Bone marrow smear: 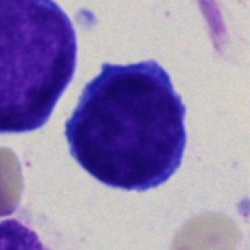

Cell type: nucleated red cell.